Bone marrow aspirate smear. 250×250. MGG-stained — 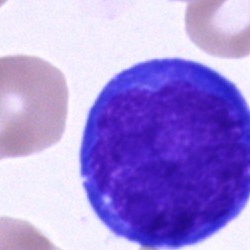Q: What cell is this?
A: It is a blast cell.